Cropped around one cell. Bone marrow smear.
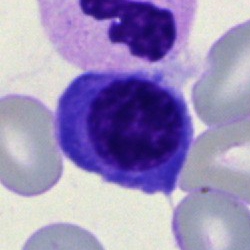{"cell_type": "nucleated red blood cell", "lineage": "erythroid"}